May-Grünwald-Giemsa stain; bone marrow smear: 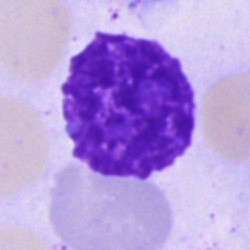

Morphology consistent with an artifact.